Bone marrow smear · 40× objective, oil immersion · 250×250 px — 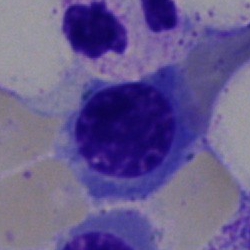 A normoblast.